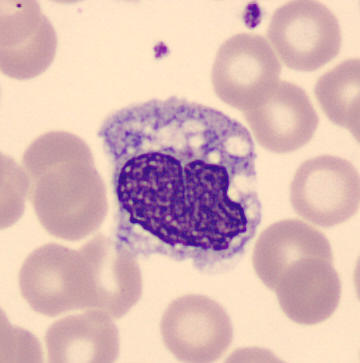 Cell at the center identified as a monocyte. Image: Peripheral blood smear. Image size 360×363.